250×250; bone marrow smear; brightfield microscopy, 40× oil immersion:
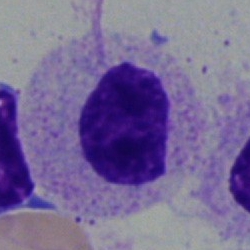 {"cell_type": "myelocyte", "lineage": "myeloid"}